Bone marrow smear — 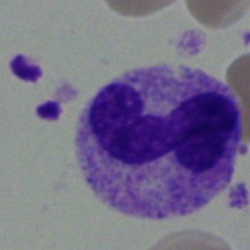Showing a polymorphonuclear neutrophil.